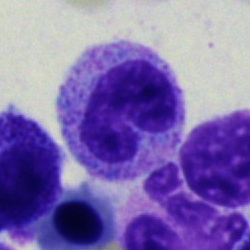
Q: Which cell type is shown here?
A: A stab cell.